Bone marrow smear — 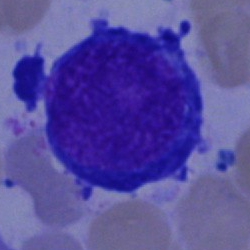
A nucleated red cell.